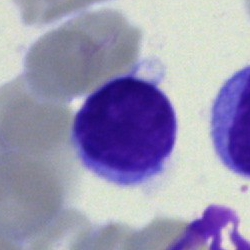Classification = lymphocyte.